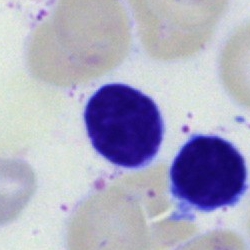Showing a lymphocyte.